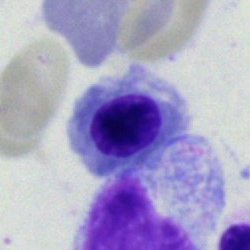

Classification: nucleated red blood cell.